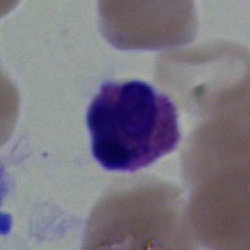
Q: What is shown here?
A: Eosinophilic granulocyte.